Bone marrow aspirate smear. 40× objective, oil immersion.
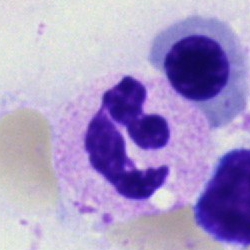Q: Which cell type is shown here?
A: This is a segmented neutrophil.